May-Grünwald-Giemsa stain · bone marrow aspirate smear:
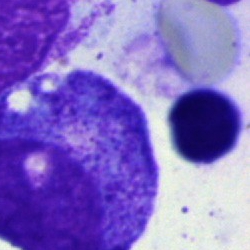Morphological class — progranulocyte.